Bone marrow smear — 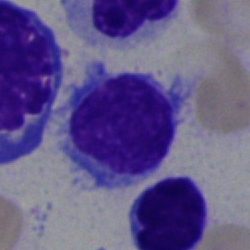 Specimen: bone marrow aspirate smear.
Classification: lymphocyte.
Lineage: lymphoid.